Bone marrow aspirate smear · 40× oil immersion · Pappenheim-stained
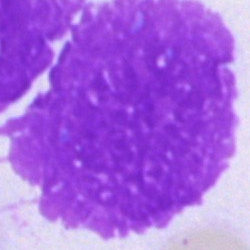

Morphology consistent with an artifact.